Bone marrow smear
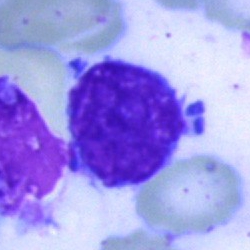
A lymphocyte.